Bone marrow aspirate smear; brightfield, 40× oil-immersion objective; 250×250 px:
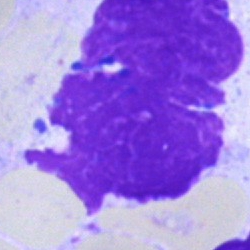Morphological class = artefact.